Bone marrow smear · Pappenheim-stained
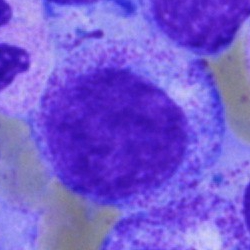 Cell — progranulocyte.